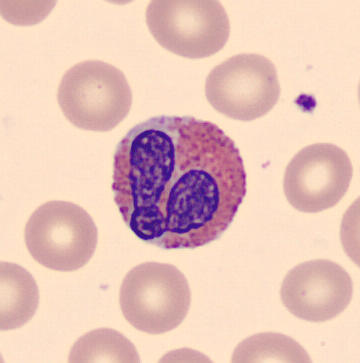The cell type is eosinophil.

Acquisition: Peripheral blood film.